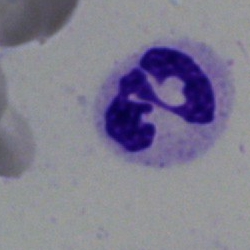 Q: What cell is this?
A: A segmented neutrophil.